Cell of interest centered in the field · image size 250×250 · bone marrow smear: 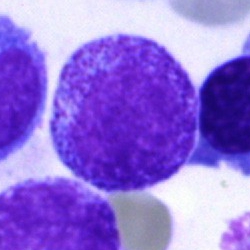{"cell_type": "myelocyte"}